Bone marrow aspirate smear · brightfield, 40× oil-immersion objective: 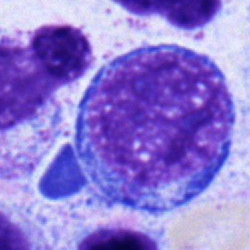 A nucleated red cell.